Bone marrow aspirate smear.
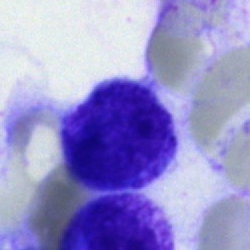
Cell type: lymphocyte.